Bone marrow aspirate smear — 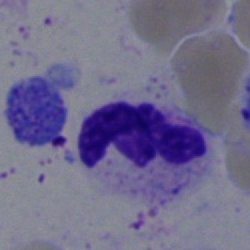
Morphological class = segmented neutrophil.